Bone marrow smear:
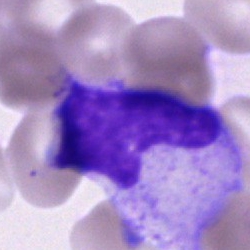

An unidentifiable cell.